Bone marrow aspirate smear; 250×250.
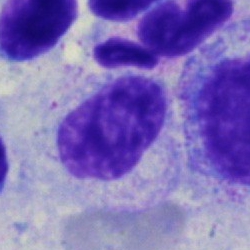 Morphology consistent with a myelocyte.